Bone marrow aspirate smear; field centered on one cell
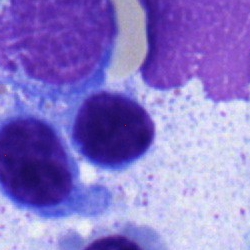 Morphological class = lymphocyte.